May-Grünwald-Giemsa/Pappenheim stain. Bone marrow aspirate smear — 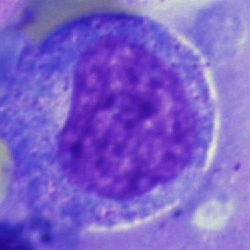 Impression — promyelocyte.